Bone marrow smear
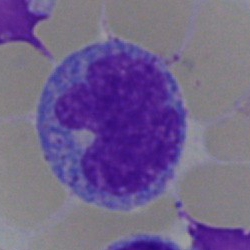

Impression — monocyte.